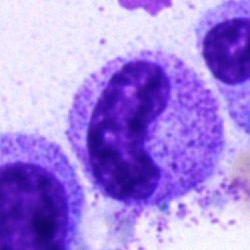

{"cell_type": "neutrophil (band)", "lineage": "myeloid"}